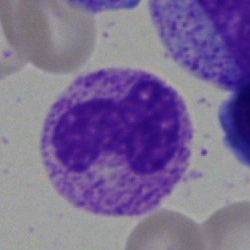

Q: Identify the cell.
A: This is a band neutrophil.